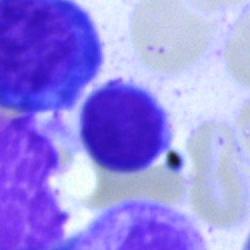Specimen: bone marrow smear.
Cell: lymphocyte.
Lineage: lymphoid.